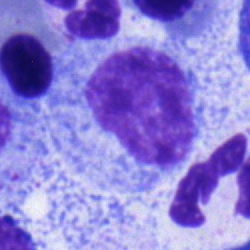 The classification is myelocyte.